Cell of interest centered in the field · MGG-stained · bone marrow aspirate smear — 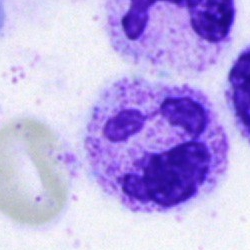Impression — segmented neutrophil.